Brightfield, 40× oil-immersion objective; cropped around one cell; bone marrow aspirate smear — 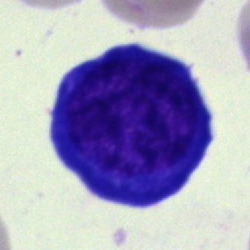 Q: What cell is this?
A: A nucleated red cell.